Bone marrow aspirate smear:
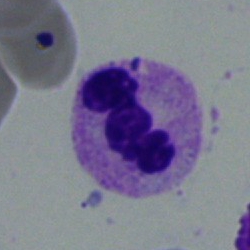
Q: What is shown here?
A: It is a polymorphonuclear neutrophil.